Bone marrow aspirate smear — 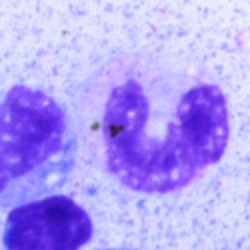

Morphological class = segmented neutrophil.